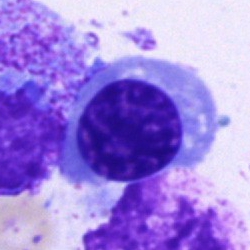
Q: What type of cell is this?
A: This is a nucleated red cell.